Bone marrow aspirate smear — 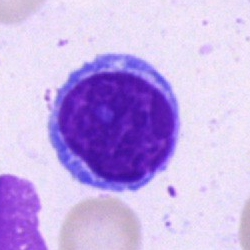

The morphological class is lymphocyte.